Bone marrow aspirate smear.
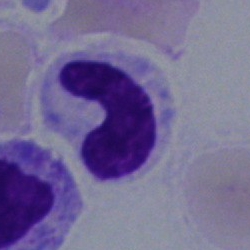Cell type — stab cell.